May-Grünwald-Giemsa stain. Bone marrow smear. 250×250 px — 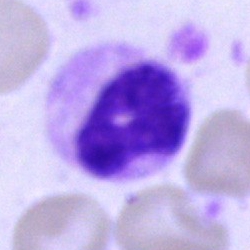
Morphological class — neutrophil (segmented).